Single-cell crop · bone marrow aspirate smear.
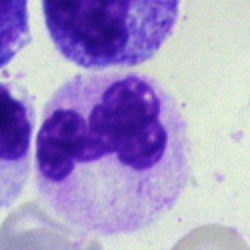

A segmented neutrophil.